Romanowsky stain. Peripheral blood film.
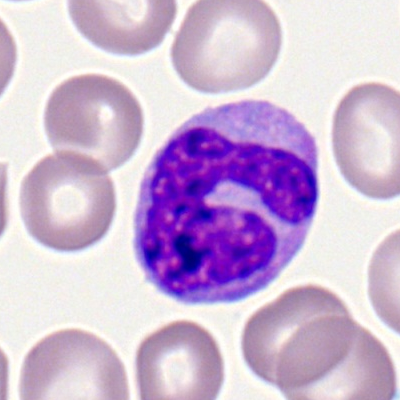

Cell = monocyte.